Bone marrow aspirate smear
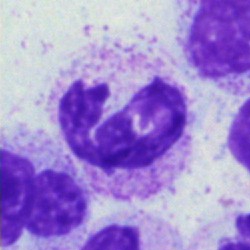
Cell type — polymorphonuclear neutrophil.